Bone marrow smear
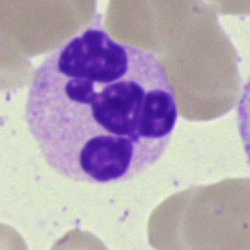A neutrophil (segmented).